Bone marrow aspirate smear. Brightfield microscopy, 40× oil immersion — 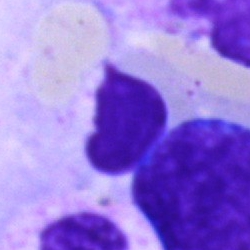Morphology — artifact.